Bone marrow smear: 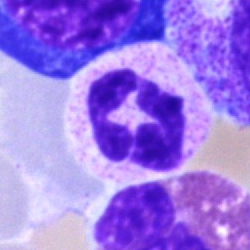

Q: Which cell type is shown here?
A: It is a polymorphonuclear neutrophil.